Bone marrow smear.
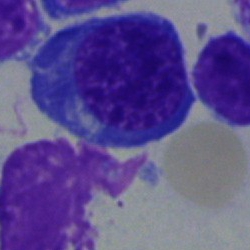 Showing a pronormoblast.